Brightfield microscopy, 40× oil immersion · 250 by 250 pixels · bone marrow aspirate smear:
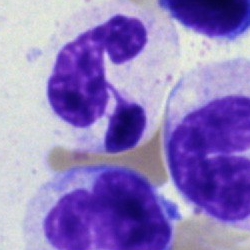
Morphology — neutrophil (segmented).